Bone marrow smear; MGG-stained; brightfield, 40× oil-immersion objective
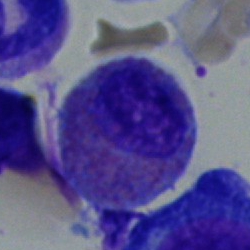Specimen: bone marrow smear.
Cell type: eosinophilic granulocyte.
Lineage: myeloid.